Peripheral blood film.
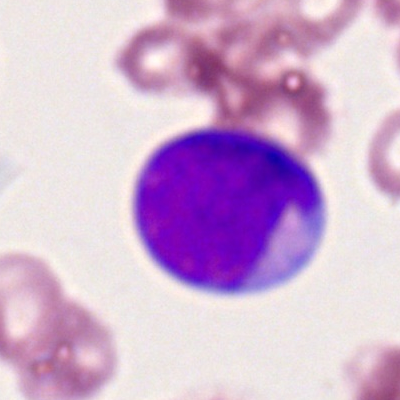 A myeloblast.